Bone marrow aspirate smear; 250×250; brightfield microscopy, 40× oil immersion:
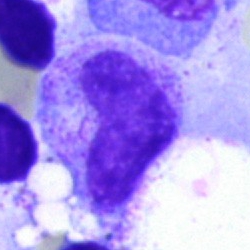

Cell: band-form neutrophil.